MGG-stained; bone marrow aspirate smear: 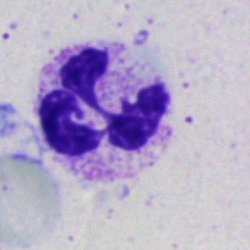 Polymorphonuclear neutrophil.